Bone marrow smear — 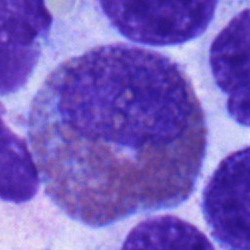 Q: Identify the cell.
A: This is an eosinophil.